Bone marrow aspirate smear — 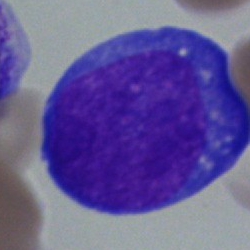Specimen: bone marrow smear.
Morphological class: blast.